Peripheral blood smear. Single-cell crop. 400×400: 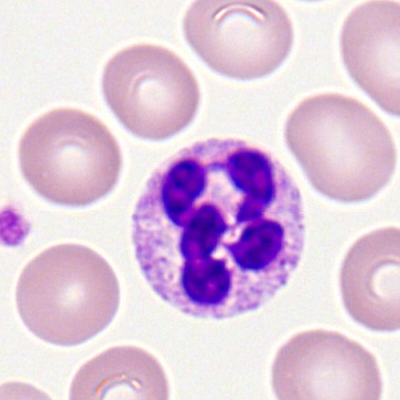A segmented neutrophil.